Bone marrow smear; May-Grünwald-Giemsa stain; 250×250 px: 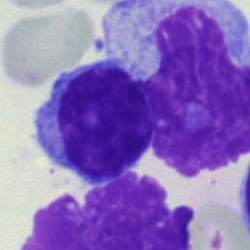
A lymphocyte.